Bone marrow aspirate smear: 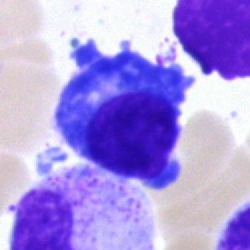
Morphology consistent with a plasmacyte.